Bone marrow smear.
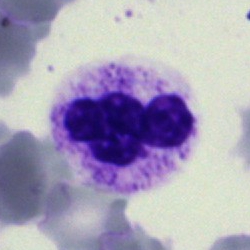Morphology — segmented neutrophil.